Bone marrow aspirate smear; May-Grünwald-Giemsa stain:
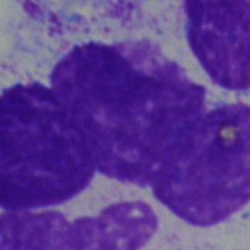{"cell_type": "artifact"}